Bone marrow aspirate smear:
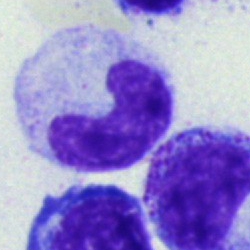 This is a stab cell.